Peripheral blood smear.
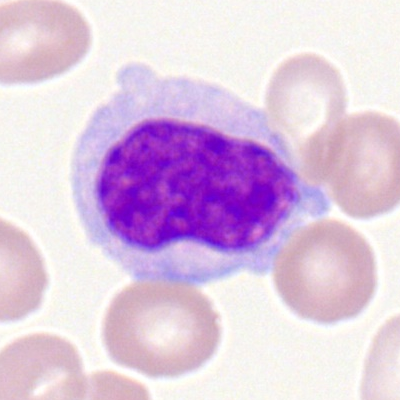
This is a monocyte.